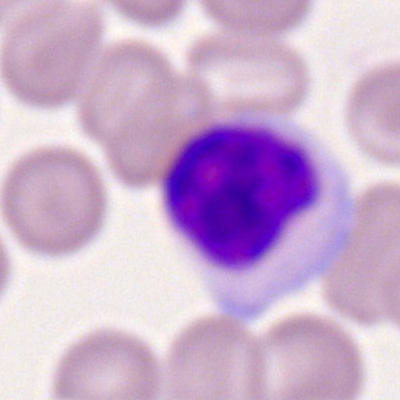Showing a lymphocyte.